Bone marrow aspirate smear — 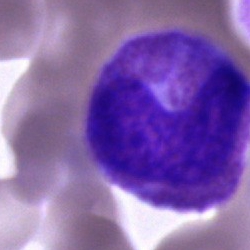
Q: Which cell type is shown here?
A: An eosinophil.